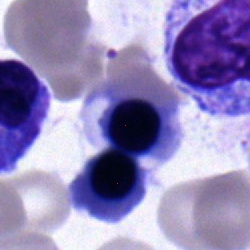 {"cell_type": "erythroblast", "lineage": "erythroid"}